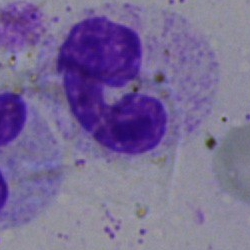

Impression → band neutrophil.